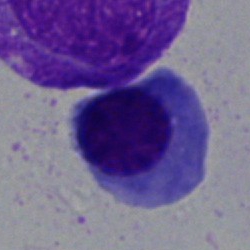

Bone marrow smear showing a normoblast.